40× objective, oil immersion. Bone marrow aspirate smear. Cropped around one cell — 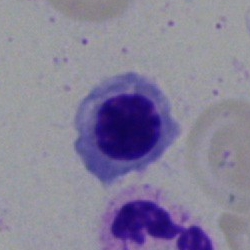

Morphology → normoblast.